Bone marrow smear.
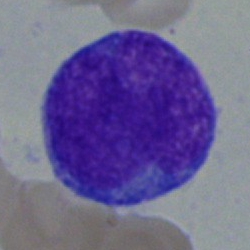

Cell type = blast cell.